Bone marrow aspirate smear · cropped around one cell.
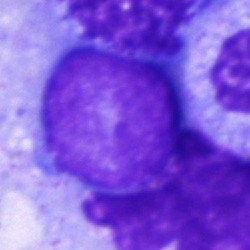 This is a blast.